250 by 250 pixels. Bone marrow smear. Brightfield, 40× oil-immersion objective — 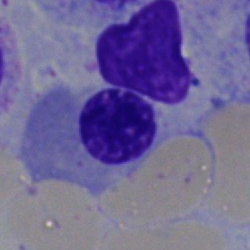Cell at the center identified as a normoblast.